MGG-stained. Bone marrow aspirate smear. Cropped around one cell
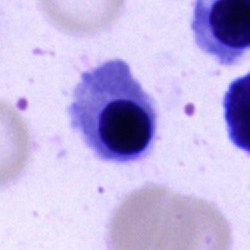 A nucleated red blood cell.